Bone marrow smear. May-Grünwald-Giemsa stain. 250×250: 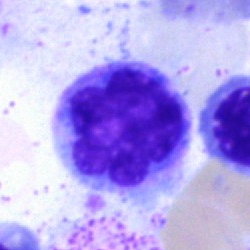{"cell_type": "monocyte", "lineage": "myeloid"}